Single-cell crop; bone marrow smear; 40× objective, oil immersion: 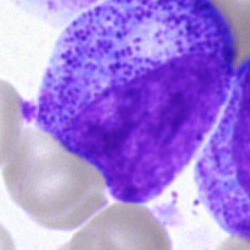

Specimen: bone marrow aspirate smear.
Morphological class: promyelocyte.